Brightfield microscopy, 40× oil immersion. Single-cell crop. Bone marrow aspirate smear.
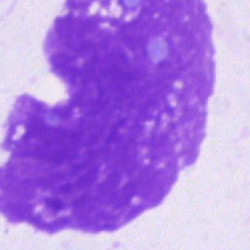

An artefact.